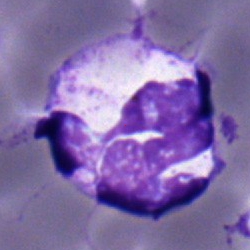 Single-cell crop from a bone marrow smear: segmented neutrophil.